Bone marrow aspirate smear
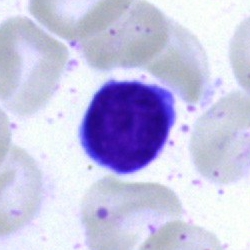Specimen: bone marrow smear.
Cell type: lymphocyte.
Lineage: lymphoid.